Bone marrow smear — 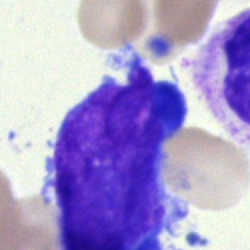 Blast.